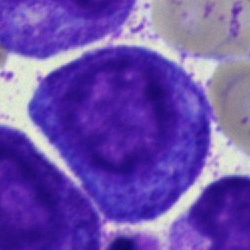 A promyelocyte on a bone marrow smear.